Bone marrow smear.
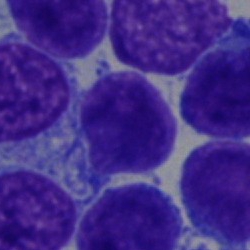Cell — blast cell.